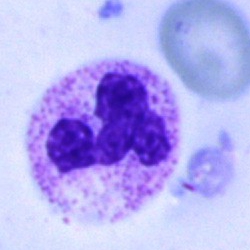
Classification — segmented neutrophil.